Brightfield microscopy, 40× oil immersion; bone marrow smear: 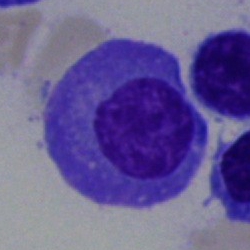
Morphological class: plasma cell.